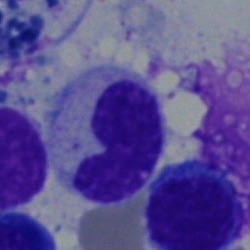 A stab cell.